Bone marrow smear. Brightfield, 40× oil-immersion objective. Image size 250×250:
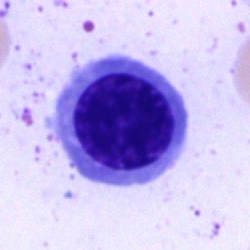 Classification: normoblast.